Bone marrow aspirate smear — 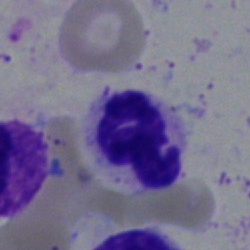

Q: What type of cell is this?
A: Polymorphonuclear neutrophil.